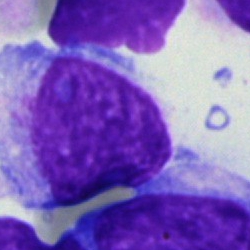 Blast.